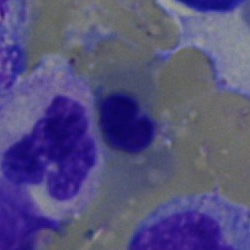
Cell type — polymorphonuclear neutrophil.